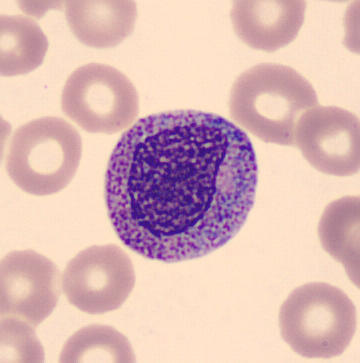
Specimen: peripheral blood film.
Classification: promyelocyte.
Lineage: myeloid.